Peripheral blood film. Image size 360×363:
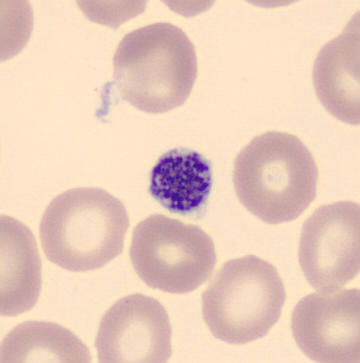

Morphology consistent with a platelet (thrombocyte).